Cropped around one cell · peripheral blood film · 100× oil immersion, 14.14 px/µm: 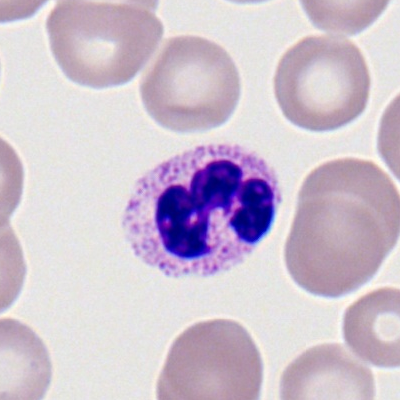 Classification — neutrophil (segmented).